250×250. Cropped around one cell. Bone marrow smear: 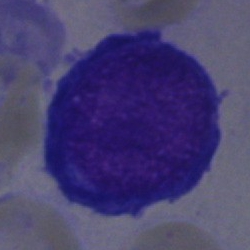 Pronormoblast.